Bone marrow smear.
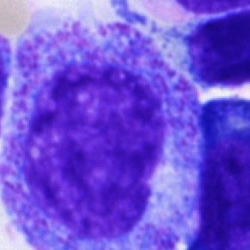 The morphological class is progranulocyte.